40× oil immersion. Bone marrow smear. Cell of interest centered in the field — 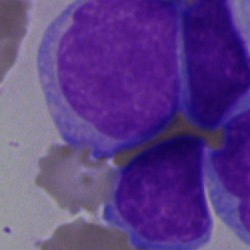

Morphology — blast cell.